Bone marrow smear
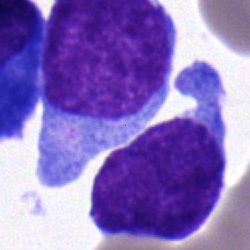

The classification is blast.